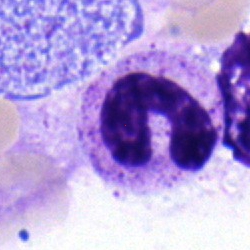This is a band neutrophil.